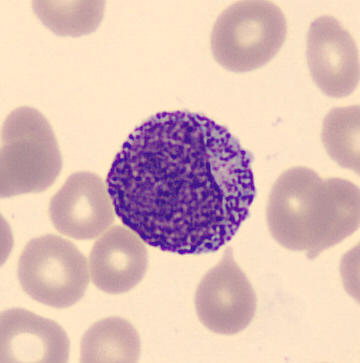

Morphology — progranulocyte.
360 by 363 pixels · peripheral blood film · CellaVision DM96.